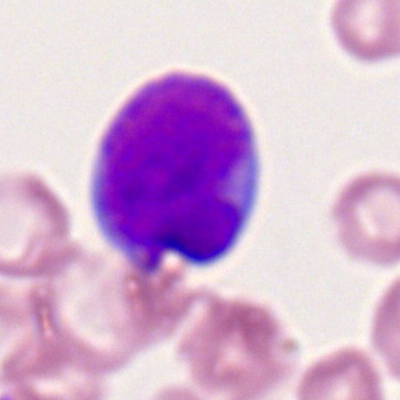Impression — myeloid blast.